Bone marrow aspirate smear. Cropped around one cell: 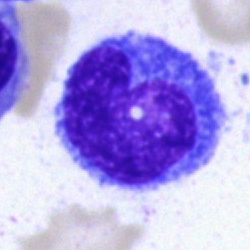
Monocyte.